May-Grünwald-Giemsa/Pappenheim stain; bone marrow smear; field centered on one cell: 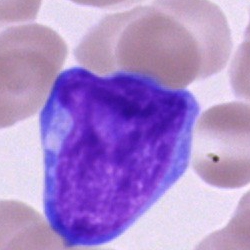The cell shown is a blast.